Peripheral blood film. 100× oil immersion: 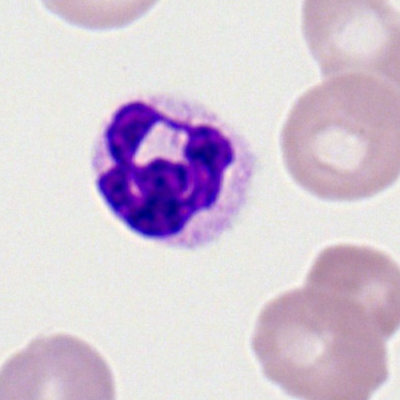{"cell_type": "polymorphonuclear neutrophil", "lineage": "myeloid"}